Bone marrow aspirate smear.
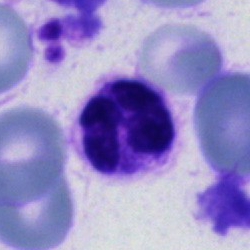Cell = polymorphonuclear neutrophil.